Bone marrow smear. Brightfield microscopy, 40× oil immersion: 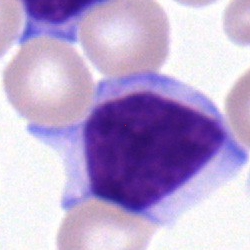

Classification — lymphocyte.